Bone marrow smear · 250 by 250 pixels · 40× oil immersion: 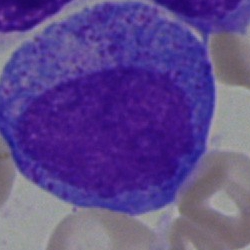 Morphological class = promyelocyte.